Bone marrow smear
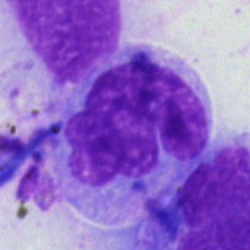Cell: monocyte.